Bone marrow smear.
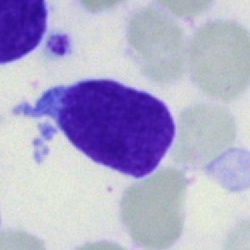

Specimen: bone marrow smear.
Cell: blast.